Peripheral blood film. 400×400 px.
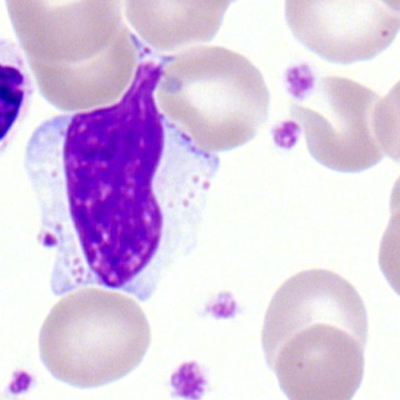Classification: lymphocyte.